Bone marrow aspirate smear; 40× oil immersion: 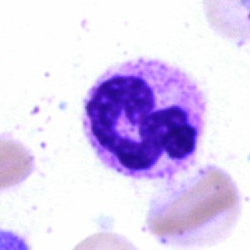
Q: Identify the cell.
A: Segmented neutrophil.